Bone marrow smear · field centered on one cell · 250 by 250 pixels: 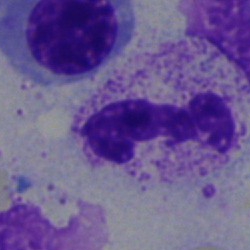
Neutrophil (segmented).